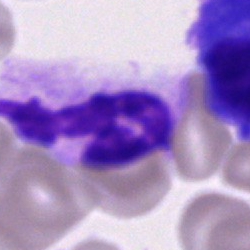 Specimen: bone marrow aspirate smear.
Cell type: polymorphonuclear neutrophil.
Lineage: myeloid.